Peripheral blood film — 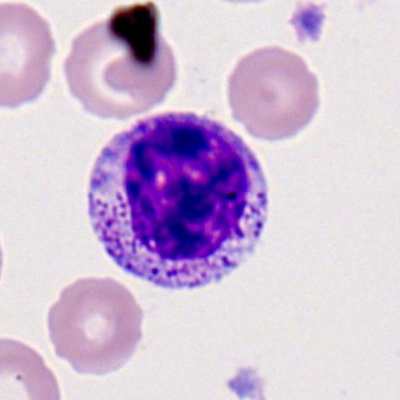
Morphological class — myelocyte.